MGG-stained. Bone marrow smear. Field centered on one cell: 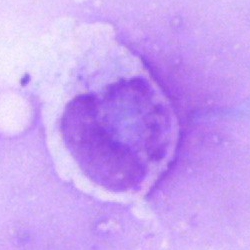

Q: What is shown here?
A: This is an artifact.